Bone marrow smear
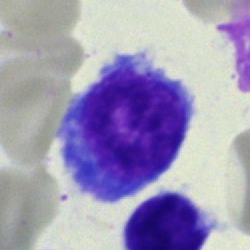

Cell type — blast cell.